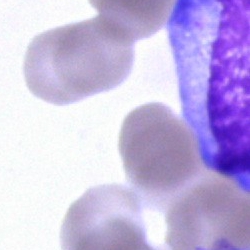
Q: What is the morphological classification of this cell?
A: An unidentifiable cell.